Bone marrow smear.
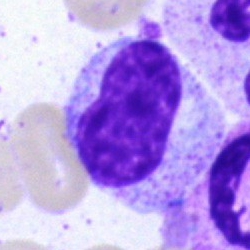Specimen: bone marrow smear.
Morphological class: artefact.